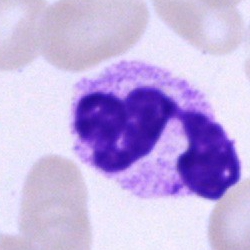 Bone marrow smear showing a segmented neutrophil.